Bone marrow smear:
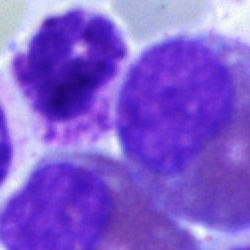

The cell is basophilic granulocyte.